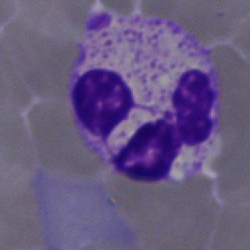This is a segmented neutrophil.